Peripheral blood film. Cell of interest centered in the field
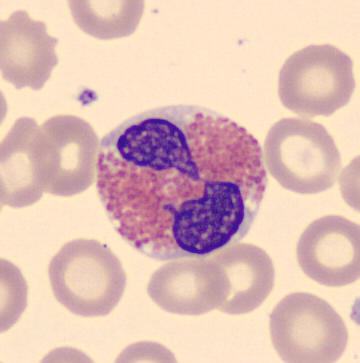An eosinophil.